Cropped around one cell · bone marrow smear — 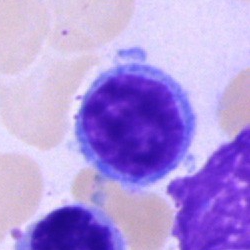
The cell shown is a lymphocyte.